May-Grünwald-Giemsa stain; single-cell crop; bone marrow smear.
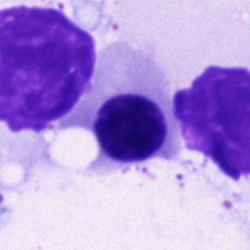
Q: What is shown here?
A: Artefact.